Bone marrow aspirate smear — 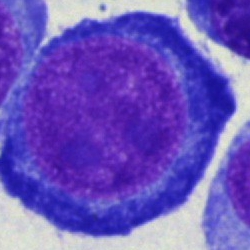
Specimen: bone marrow smear.
Classification: proerythroblast.